Bone marrow smear · 40× oil immersion · May-Grünwald-Giemsa stain
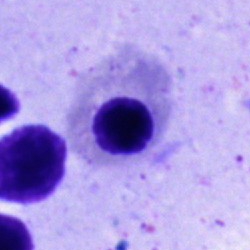
Classification — normoblast.